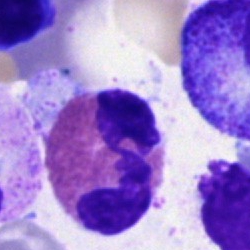Bone marrow smear showing an eosinophil.